Bone marrow aspirate smear:
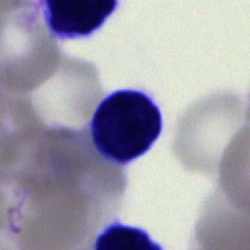Cell = lymphocyte.